Bone marrow aspirate smear
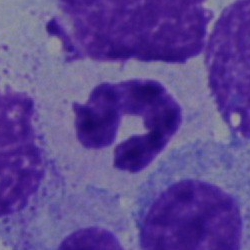

Cell type — polymorphonuclear neutrophil.